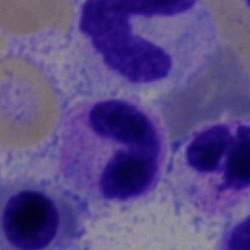

Q: What is the morphological classification of this cell?
A: This is a stab cell.